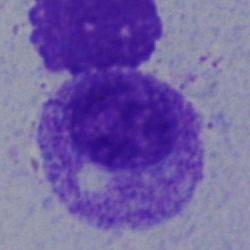This is a myelocyte.